Bone marrow smear: 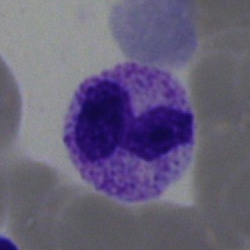
{"cell_type": "segmented neutrophil", "lineage": "myeloid"}